400 by 400 pixels. Peripheral blood smear
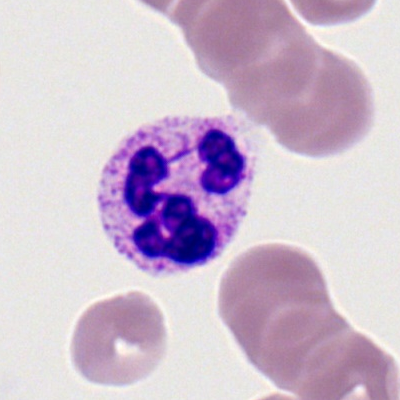Cell at the center identified as a segmented neutrophil.